Bone marrow aspirate smear: 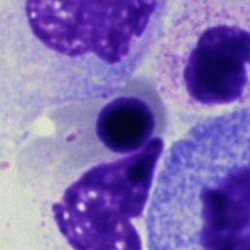

A nucleated red cell.